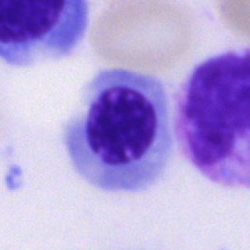
Classification — nucleated red blood cell.